Bone marrow aspirate smear
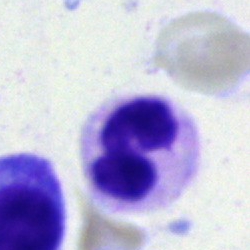The cell shown is a neutrophil (band).